Bone marrow aspirate smear — 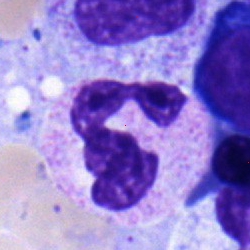

Impression → polymorphonuclear neutrophil.